400×400 px. Peripheral blood smear: 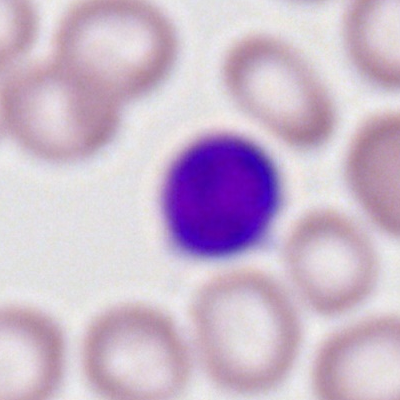
Impression → typical lymphocyte.